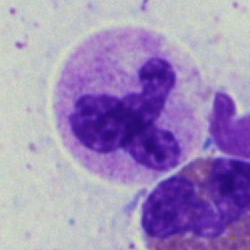 The morphological class is segmented neutrophil.